Bone marrow aspirate smear — 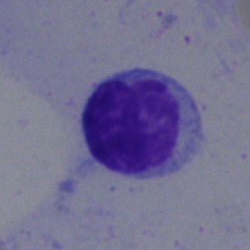 Lymphocyte.